Bone marrow smear: 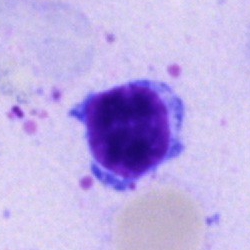
{"cell_type": "lymphocyte"}